Bone marrow smear:
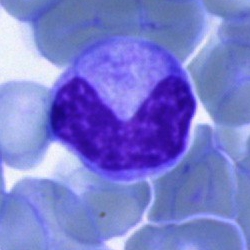 Specimen: bone marrow smear.
Cell type: band neutrophil.
Lineage: myeloid.